Image size 250×250 · bone marrow smear — 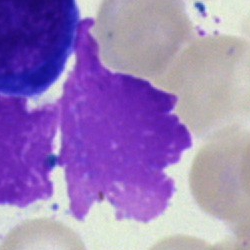 Specimen: bone marrow smear.
Cell type: artifact.